Bone marrow smear: 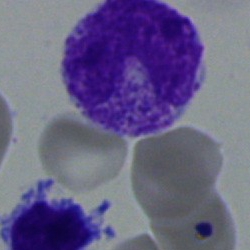
Q: What is the morphological classification of this cell?
A: A band-form neutrophil.